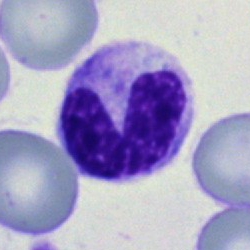

Morphological class: neutrophil (band).